Brightfield microscopy, 40× oil immersion. Bone marrow smear
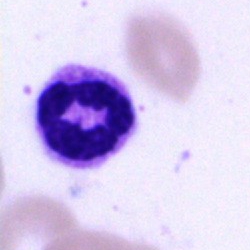This is a neutrophil (segmented).